Bone marrow aspirate smear · 250 by 250 pixels
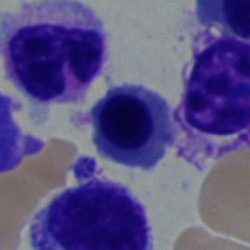
Cell: nucleated red cell.